Cell of interest centered in the field. Bone marrow smear: 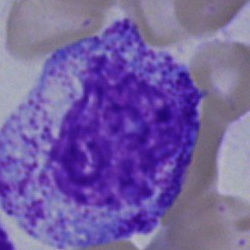 {"cell_type": "myelocyte", "lineage": "myeloid"}